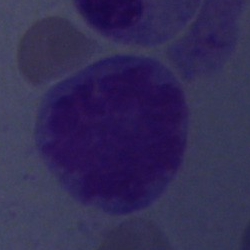Bone marrow smear showing an artifact.